Bone marrow smear — 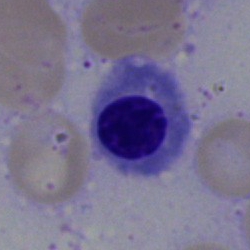
Cell type = nucleated red cell.